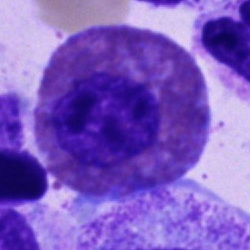 Q: Which cell type is shown here?
A: An eosinophilic granulocyte.